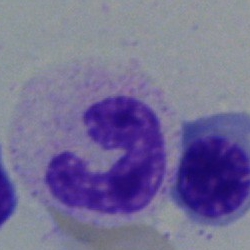Impression → stab cell.